Pappenheim-stained. 40× objective, oil immersion. Bone marrow aspirate smear.
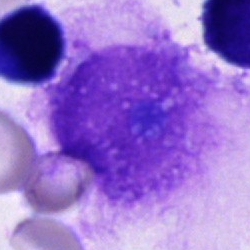
The cell shown is an artifact.